Bone marrow smear: 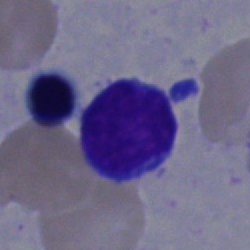 Cell at the center identified as a lymphocyte.